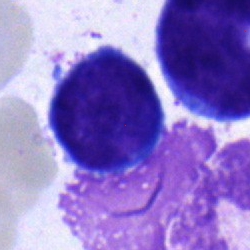

Single-cell crop from a bone marrow smear: proerythroblast.